Peripheral blood film:
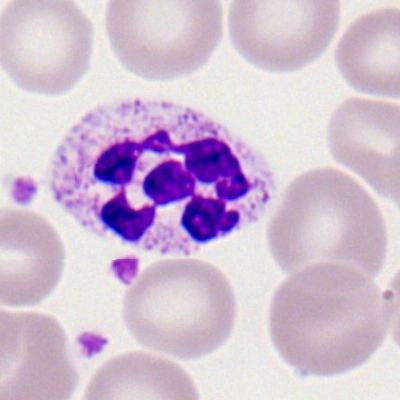This is a polymorphonuclear neutrophil.